Cell of interest centered in the field · peripheral blood film: 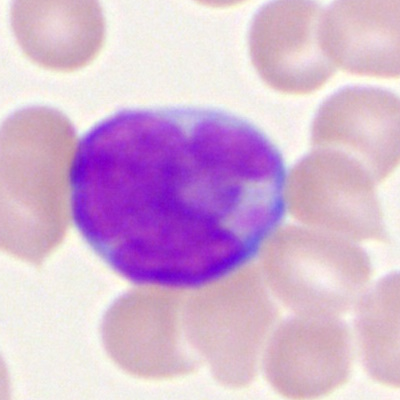
Q: Which cell type is shown here?
A: It is a myeloid blast.